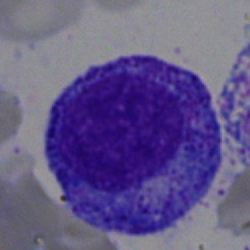 Impression → progranulocyte.